Brightfield, 40× oil-immersion objective. MGG-stained. Bone marrow aspirate smear:
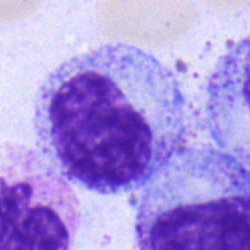

Classification: metamyelocyte.